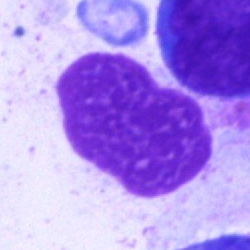
{"cell_type": "artifact"}